Bone marrow aspirate smear — 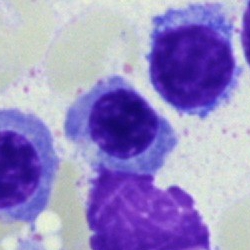

Morphological class: nucleated red cell.